Bone marrow aspirate smear — 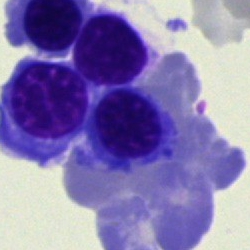Morphology → nucleated red cell.